Bone marrow aspirate smear: 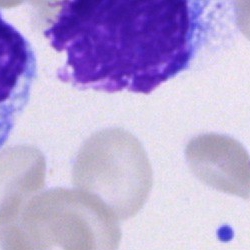
Morphology — unidentifiable cell.